Single-cell crop. Bone marrow smear. 250×250 px
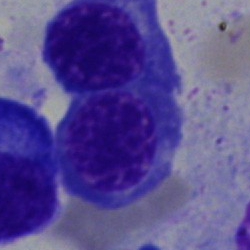 Specimen: bone marrow smear.
Cell type: nucleated red cell.
Lineage: erythroid.